Pappenheim-stained · bone marrow aspirate smear
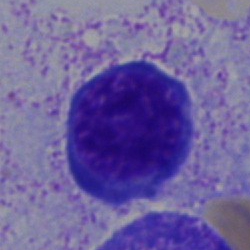

Cell type: erythroblast.